Bone marrow smear. Cropped around one cell
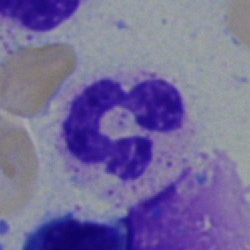{"cell_type": "polymorphonuclear neutrophil", "lineage": "myeloid"}